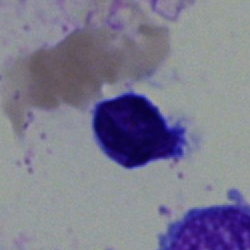
Showing a lymphocyte.